Bone marrow aspirate smear
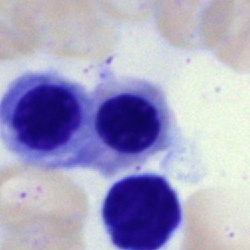 Morphology — nucleated red cell.